Bone marrow smear:
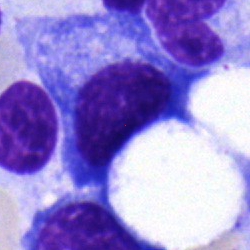
Q: Identify the cell.
A: A plasmacyte.